Brightfield microscopy, 40× oil immersion · bone marrow smear:
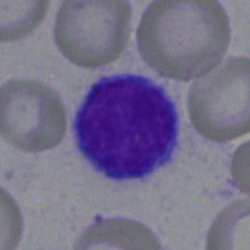

Morphology consistent with a lymphocyte.